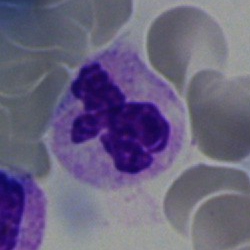 Classification: segmented neutrophil.